Bone marrow smear
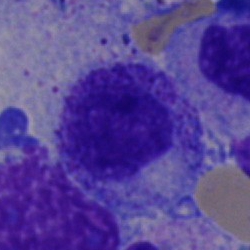 Specimen: bone marrow aspirate smear.
Cell type: promyelocyte.